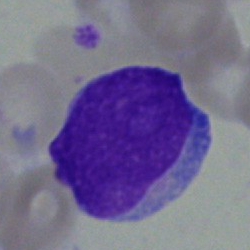 Specimen: bone marrow aspirate smear.
Classification: blast cell.